Bone marrow smear; 40× objective, oil immersion; cell of interest centered in the field — 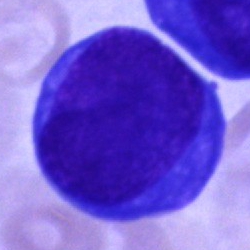
Impression — blast.